Bone marrow aspirate smear
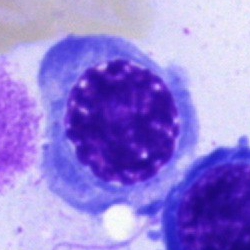The cell shown is an erythroblast.